Cell of interest centered in the field; bone marrow smear
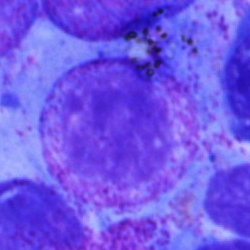
Cell = myelocyte.